Bone marrow aspirate smear: 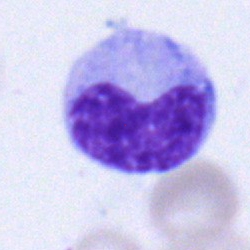 Q: What cell is this?
A: A metamyelocyte.